Brightfield microscopy, 40× oil immersion; bone marrow aspirate smear; Pappenheim-stained:
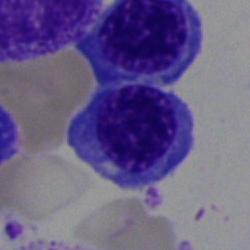
Showing a normoblast.